Bone marrow smear: 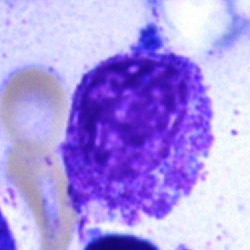Q: What is shown here?
A: It is an artefact.